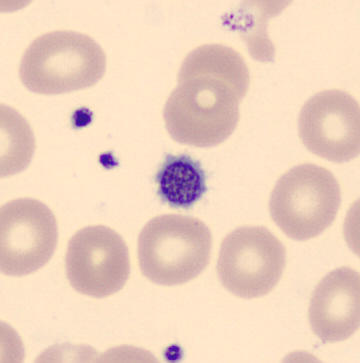
Morphology consistent with a platelet.

Peripheral blood smear. 360×363 px.